Bone marrow aspirate smear: 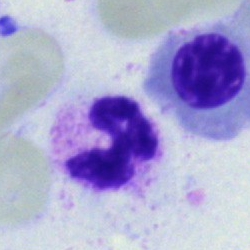

Q: Identify the cell.
A: It is a polymorphonuclear neutrophil.